Bone marrow aspirate smear; May-Grünwald-Giemsa stain: 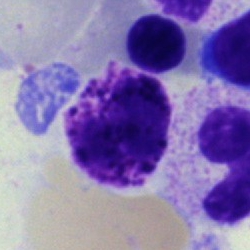 Basophilic granulocyte.